Bone marrow aspirate smear — 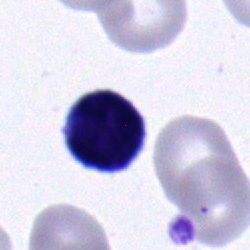
Lymphocyte.